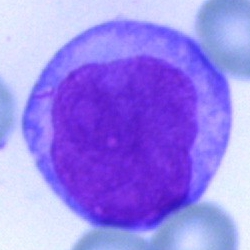Blast cell.